Peripheral blood film
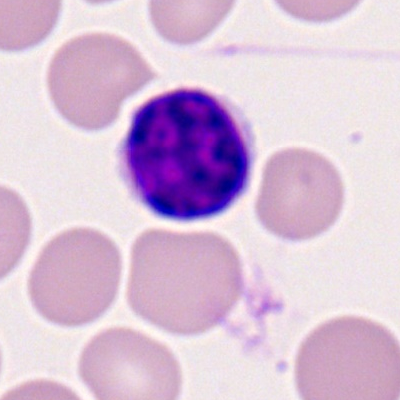
Showing a lymphocyte.